May-Grünwald-Giemsa stain · bone marrow aspirate smear: 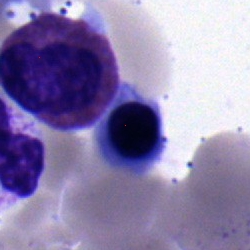Specimen: bone marrow smear.
Cell type: nucleated red cell.